Bone marrow aspirate smear · brightfield microscopy, 40× oil immersion
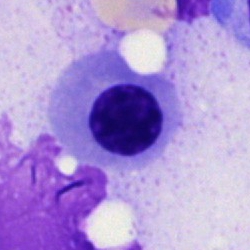 Normoblast.